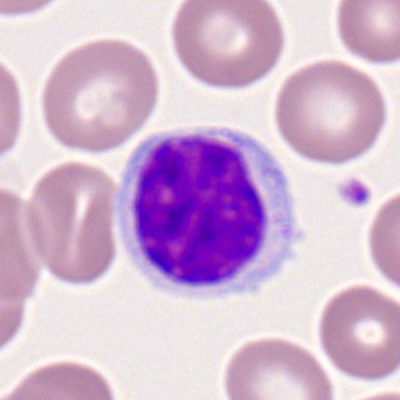
This is a lymphocyte.